Bone marrow smear — 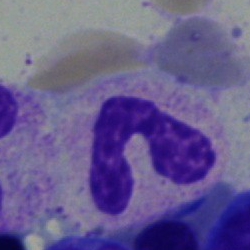Classification — band neutrophil.